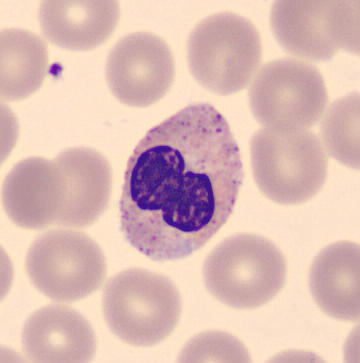 Morphology consistent with a band neutrophil.

Peripheral blood film.